Bone marrow smear.
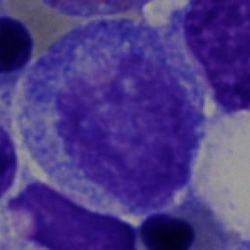{"cell_type": "progranulocyte", "lineage": "myeloid"}